Pappenheim-stained · brightfield, 40× oil-immersion objective · bone marrow aspirate smear
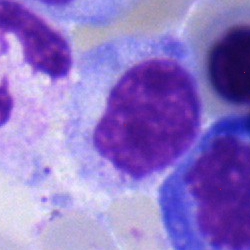Q: What is shown here?
A: It is a metamyelocyte.